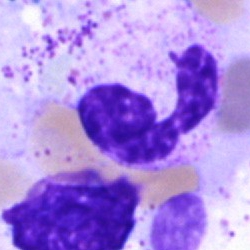

{"cell_type": "neutrophil (segmented)", "lineage": "myeloid"}